Bone marrow aspirate smear
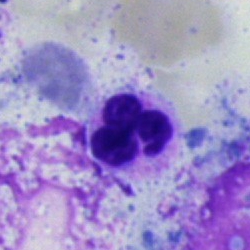Morphology — segmented neutrophil.